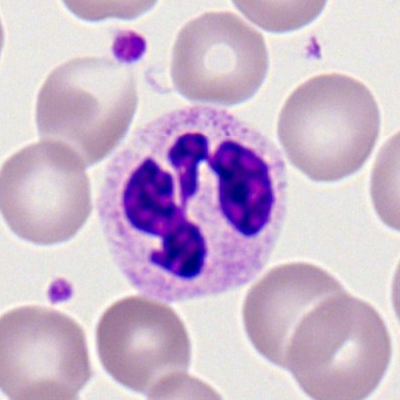
The cell shown is a polymorphonuclear neutrophil.